100× oil immersion · peripheral blood film.
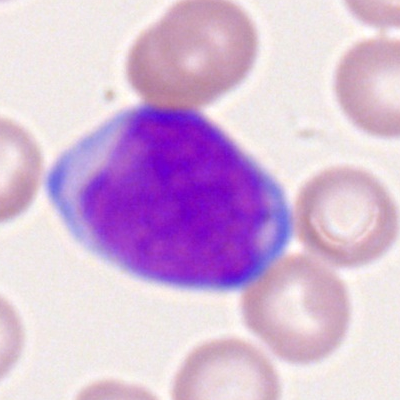 Morphology consistent with a myeloblast.